Peripheral blood smear:
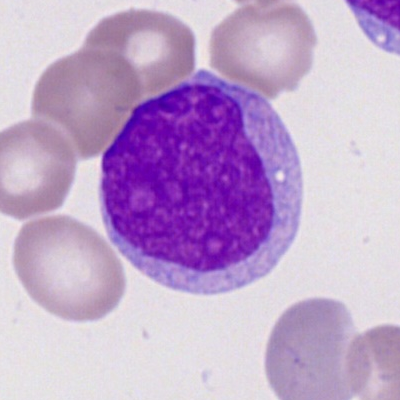

The cell shown is a myeloblast.